Bone marrow aspirate smear · cropped around one cell: 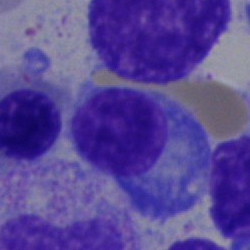
Classification — plasmacyte.